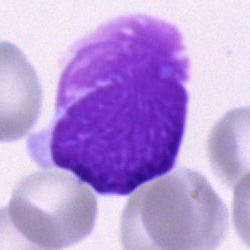Q: What is shown here?
A: It is an artifact.